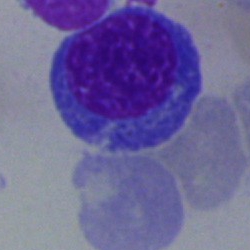 The classification is nucleated red blood cell.